40× oil immersion. Cell of interest centered in the field. Bone marrow aspirate smear
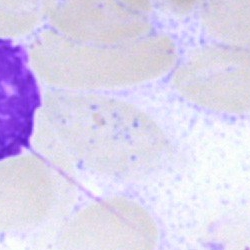
Cell: artefact.